Brightfield, 40× oil-immersion objective. Bone marrow aspirate smear.
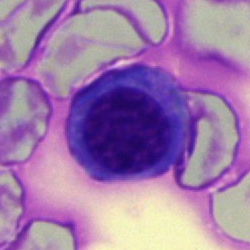 Showing a nucleated red cell.